Bone marrow smear; cell of interest centered in the field.
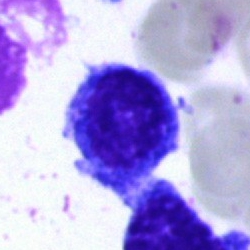Cell at the center identified as an erythroblast.